Peripheral blood smear · 100× objective, oil immersion.
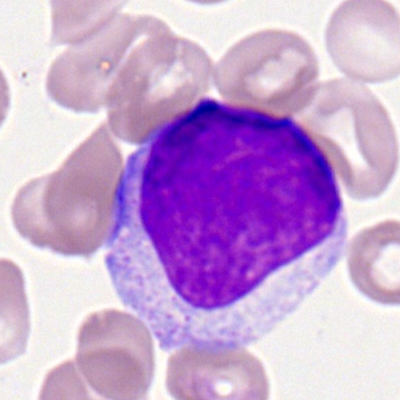

Specimen: peripheral blood smear.
Morphological class: myeloblast.
Lineage: myeloid.